Romanowsky-type stain; 400 by 400 pixels; peripheral blood film — 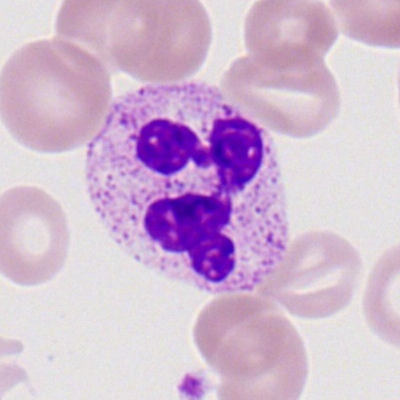

The cell type is neutrophil (segmented).